Bone marrow smear.
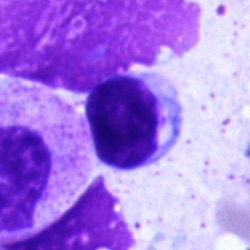
{"cell_type": "lymphocyte", "lineage": "lymphoid"}